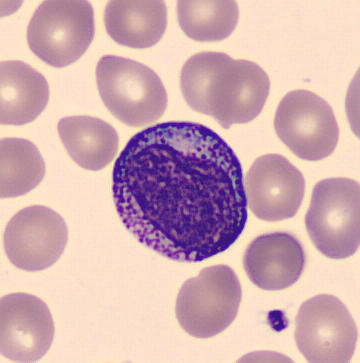 Acquisition: CellaVision DM96; peripheral blood film.

Cell — progranulocyte.